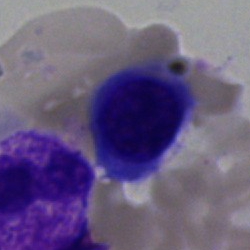

The cell is erythroblast.